Bone marrow aspirate smear:
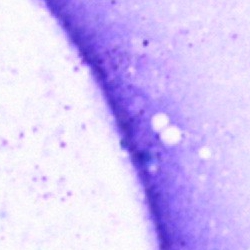Specimen: bone marrow smear.
Cell type: artefact.